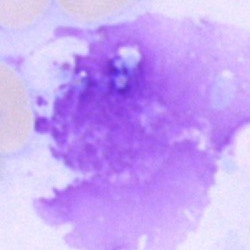

Morphology → artefact.